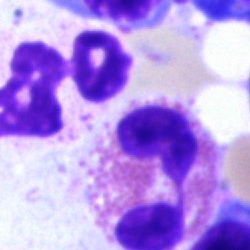 This is an eosinophil.